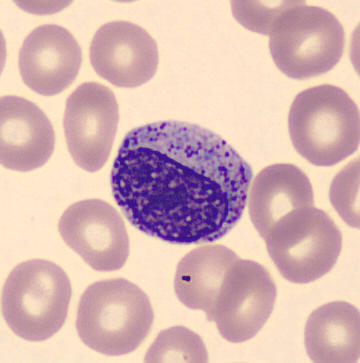
Classification = metamyelocyte.
Acquisition: Peripheral blood film.